Bone marrow smear · image size 250×250 · May-Grünwald-Giemsa/Pappenheim stain
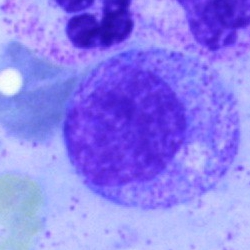

Cell — myelocyte.